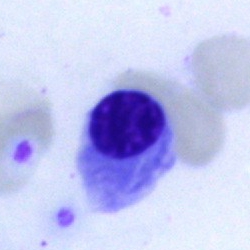 A nucleated red blood cell on a bone marrow smear.